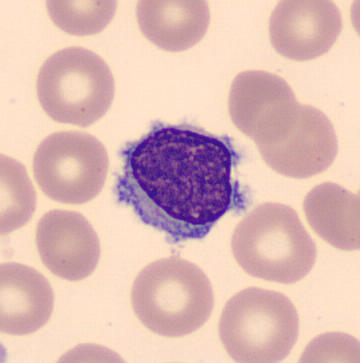Specimen: peripheral blood film.
Cell type: lymphocyte.
Lineage: lymphoid.